Single-cell crop; peripheral blood smear.
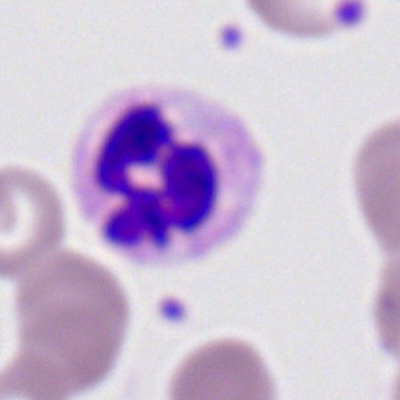
This is a polymorphonuclear neutrophil.